Bone marrow smear
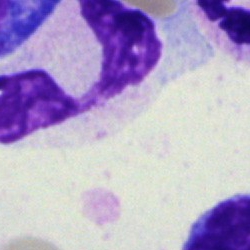
Morphology consistent with an artifact.